Bone marrow smear:
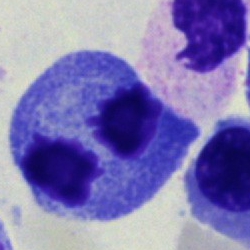

Specimen: bone marrow smear.
Morphological class: artefact.